Field centered on one cell. Bone marrow aspirate smear. 40× oil immersion
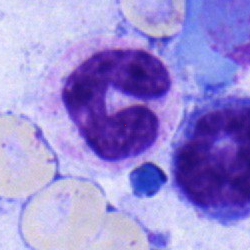
{"cell_type": "band-form neutrophil", "lineage": "myeloid"}